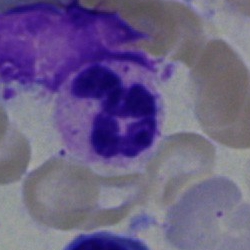
Specimen: bone marrow smear.
Cell: neutrophil (segmented).